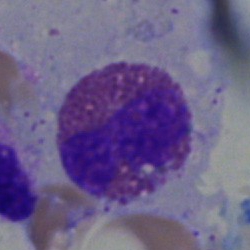Q: What is shown here?
A: An eosinophil.